Bone marrow aspirate smear. Pappenheim-stained. 40× objective, oil immersion.
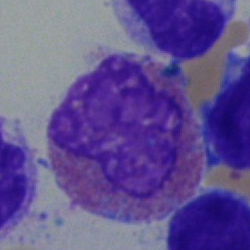
Morphology → eosinophilic granulocyte.